Peripheral blood film: 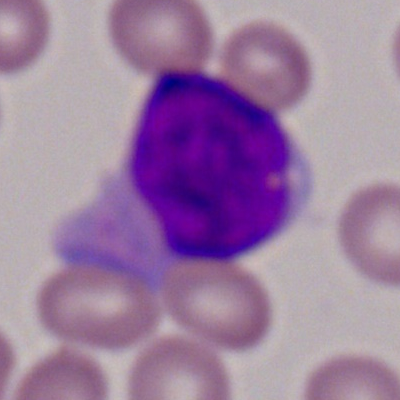
The cell type is myeloid blast.